Bone marrow aspirate smear: 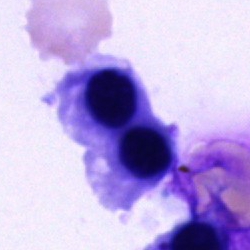

Morphology consistent with a nucleated red cell.